Bone marrow smear — 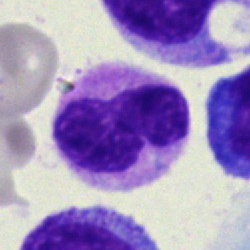

Impression — band neutrophil.